Bone marrow aspirate smear:
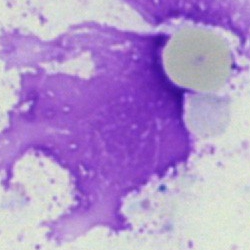

Q: What is shown here?
A: An artefact.